Bone marrow aspirate smear — 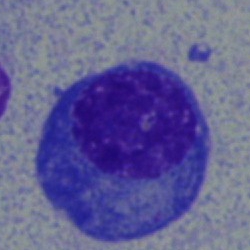
Cell type = plasmacyte.